Bone marrow aspirate smear
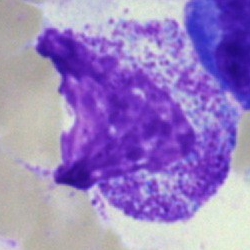Specimen: bone marrow smear.
Classification: myelocyte.